250×250; bone marrow aspirate smear; 40× oil immersion
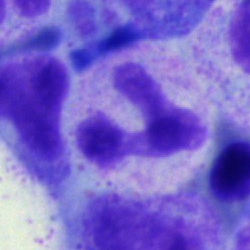

Q: What cell is this?
A: A neutrophil (segmented).